Brightfield, 40× oil-immersion objective; bone marrow aspirate smear — 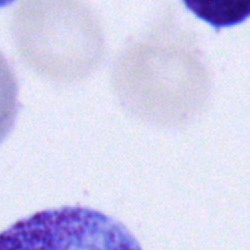Q: What is the morphological classification of this cell?
A: A lymphocyte.